250×250 · bone marrow smear · May-Grünwald-Giemsa stain — 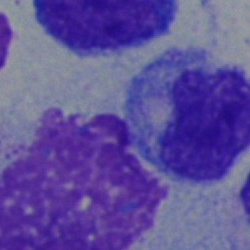
Q: What type of cell is this?
A: Monocyte.